Bone marrow smear — 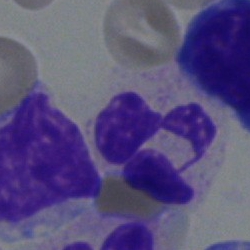
Cell: neutrophil (segmented).